Bone marrow aspirate smear:
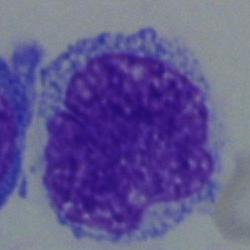 Q: What is the morphological classification of this cell?
A: Blast.